Bone marrow smear; 250×250:
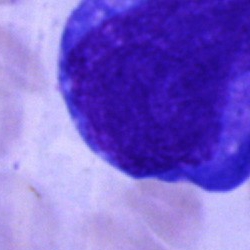 A blast cell.